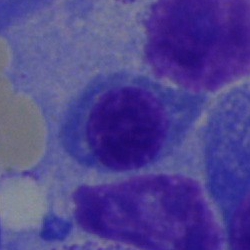 Cell type = erythroblast.